Bone marrow aspirate smear.
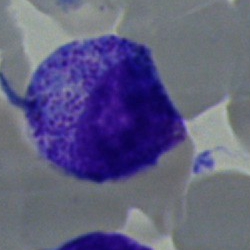

Classification = myelocyte.